Bone marrow smear. 250×250 px. May-Grünwald-Giemsa stain.
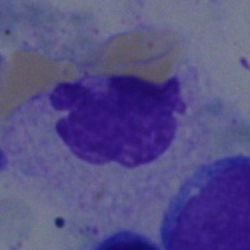

A polymorphonuclear neutrophil.